Bone marrow aspirate smear; brightfield microscopy, 40× oil immersion — 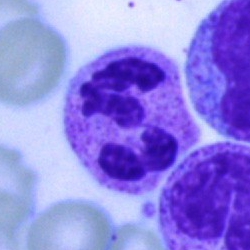
Specimen: bone marrow aspirate smear.
Morphological class: neutrophil (segmented).
Lineage: myeloid.